Bone marrow smear · single-cell crop:
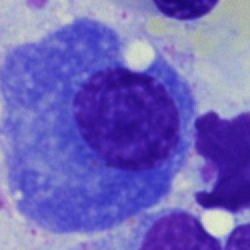 This is a plasma cell.